Bone marrow smear: 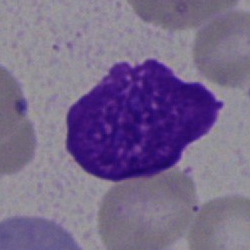 Specimen: bone marrow aspirate smear.
Cell: artefact.